Bone marrow aspirate smear
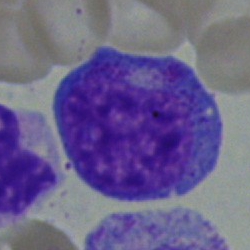 Classification: progranulocyte.